Bone marrow aspirate smear — 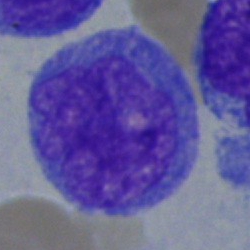

The cell shown is a blast.